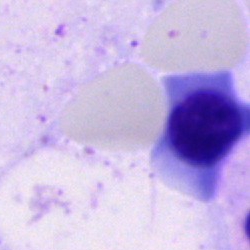Nucleated red cell.